250×250; bone marrow smear.
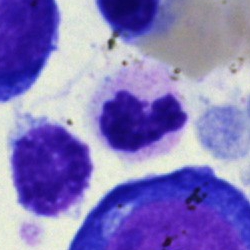Cell: neutrophil (segmented).